Bone marrow aspirate smear · image size 250×250: 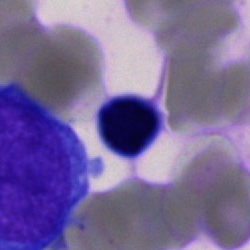 Q: What is shown here?
A: An artefact.